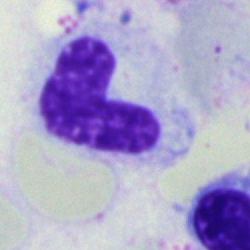

Q: What cell is this?
A: A stab cell.